Brightfield, 40× oil-immersion objective · bone marrow smear · May-Grünwald-Giemsa/Pappenheim stain
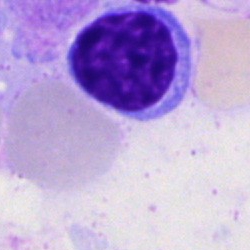

Cell type = lymphocyte.